Bone marrow smear — 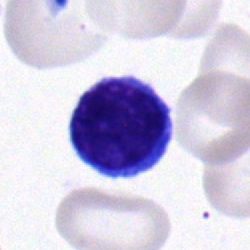

Specimen: bone marrow smear.
Cell: lymphocyte.
Lineage: lymphoid.